40× oil immersion. Bone marrow smear. MGG-stained:
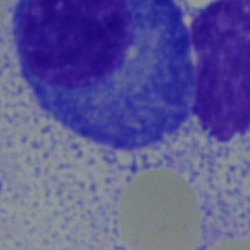
Morphological class = plasmacyte.